May-Grünwald-Giemsa stain. Bone marrow smear. 40× oil immersion — 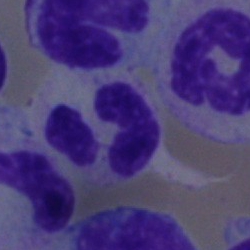Cell at the center identified as a polymorphonuclear neutrophil.